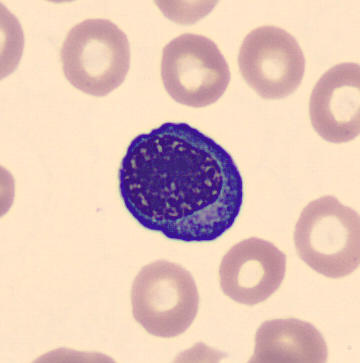

Showing a normoblast.
MGG-stained · cell of interest centered in the field · peripheral blood smear.